Cropped around one cell · peripheral blood film
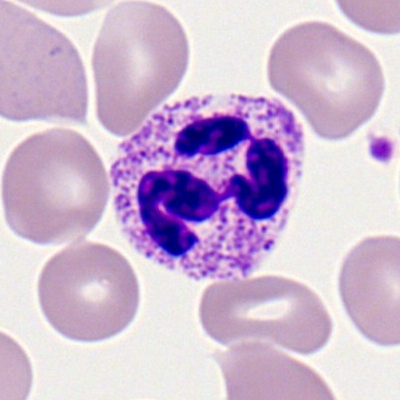Neutrophil (segmented).